May-Grünwald-Giemsa/Pappenheim stain; bone marrow aspirate smear; 40× oil immersion
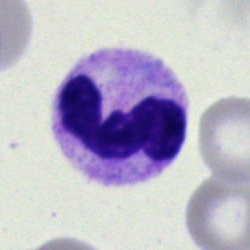

This is a neutrophil (segmented).